Bone marrow smear · May-Grünwald-Giemsa/Pappenheim stain.
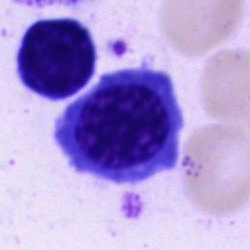
Morphology — normoblast.